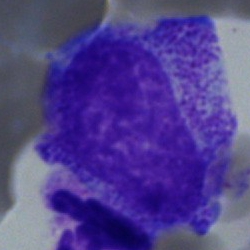Morphology — progranulocyte.